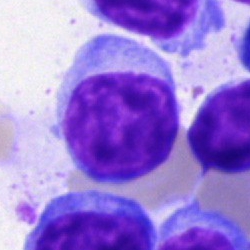 Bone marrow smear showing a lymphocyte.